Field centered on one cell; bone marrow smear; May-Grünwald-Giemsa stain:
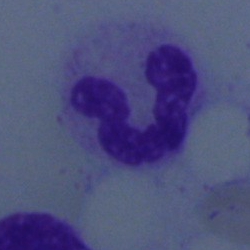 Morphological class = neutrophil (band).